Bone marrow smear.
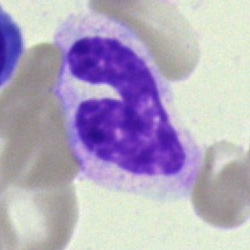
Impression — stab cell.